Bone marrow aspirate smear
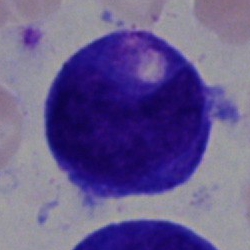 A blast.